Bone marrow smear; Pappenheim-stained: 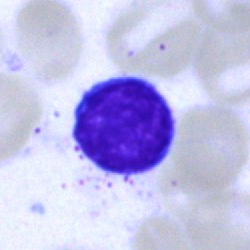 Impression → artifact.